Bone marrow aspirate smear; 250×250:
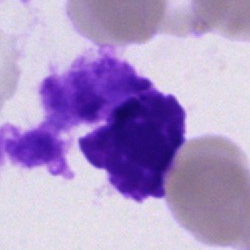 {"cell_type": "artefact"}